Bone marrow smear:
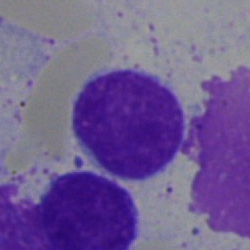Morphology → lymphocyte.